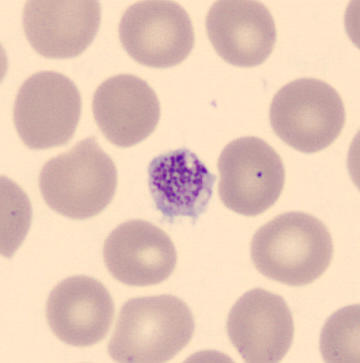
Peripheral blood film · 360×363 px.

This is a thrombocyte.